May-Grünwald-Giemsa/Pappenheim stain; bone marrow aspirate smear — 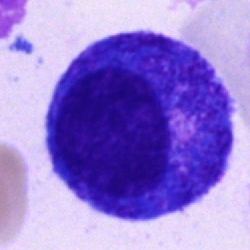
Showing a progranulocyte.